Peripheral blood film — 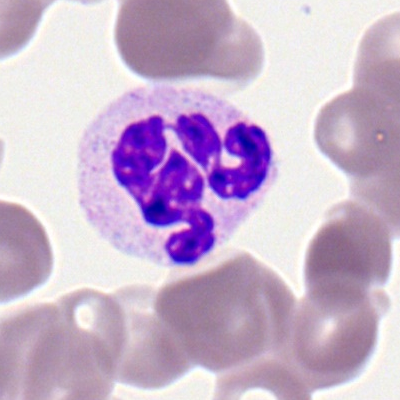
Specimen: peripheral blood film.
Classification: segmented neutrophil.
Lineage: myeloid.